Peripheral blood smear
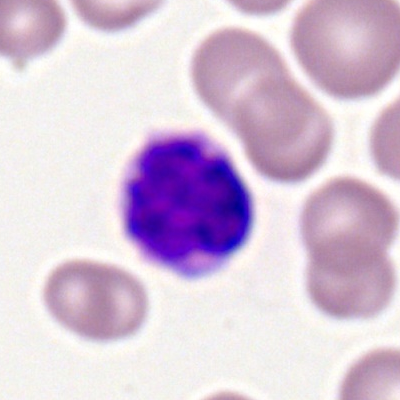A typical lymphocyte.